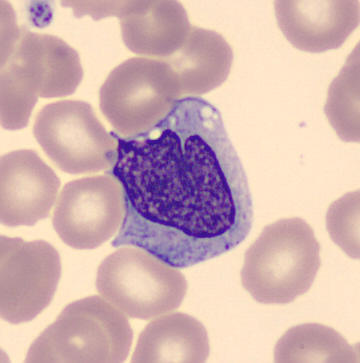

Morphology → monocyte.

Preparation: Peripheral blood smear. 360×363.